Peripheral blood film; 100× oil immersion, 14.14 px/µm
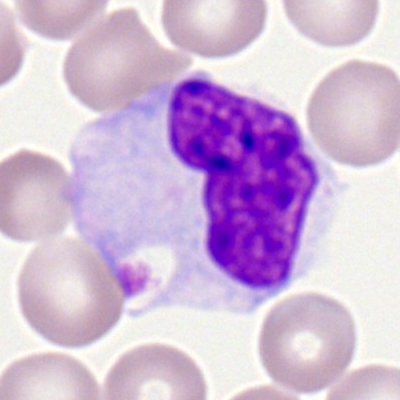
Morphology → monocyte.